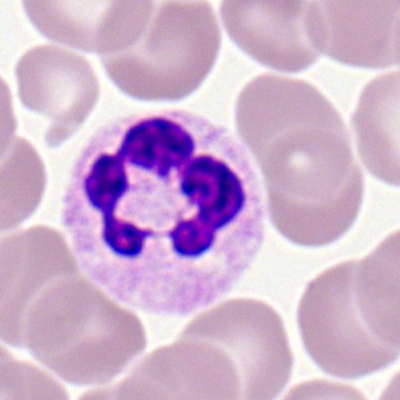

A neutrophil (segmented) on a peripheral blood smear.